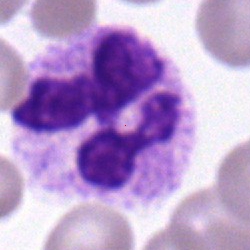 Classification = neutrophil (segmented).